Bone marrow aspirate smear.
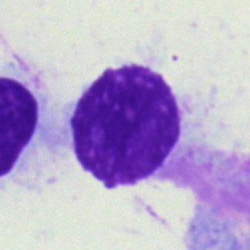 Specimen: bone marrow aspirate smear.
Morphological class: artifact.